Bone marrow aspirate smear — 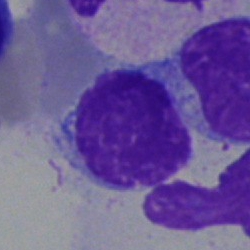
Q: What cell is this?
A: Lymphocyte.